Bone marrow aspirate smear; cell of interest centered in the field:
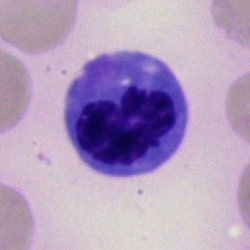Morphology consistent with a normoblast.